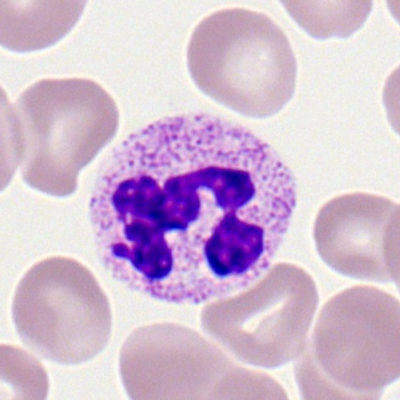
Specimen: peripheral blood smear.
Cell: segmented neutrophil.
Lineage: myeloid.